MGG-stained · bone marrow smear:
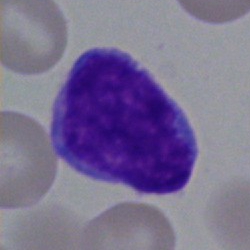 Morphological class = blast.